Bone marrow aspirate smear:
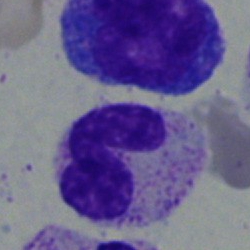The morphological class is band neutrophil.